Bone marrow aspirate smear
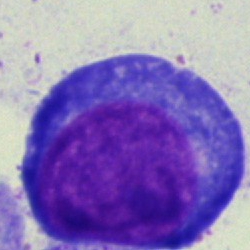

The cell shown is a pronormoblast.